Bone marrow smear
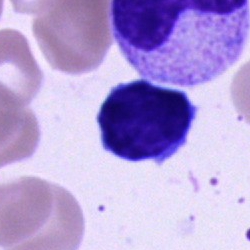
Lymphocyte.